Peripheral blood smear. May Grünwald-Giemsa stain: 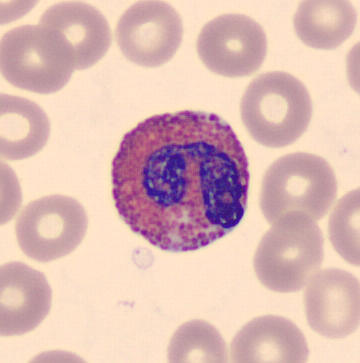An eosinophil.